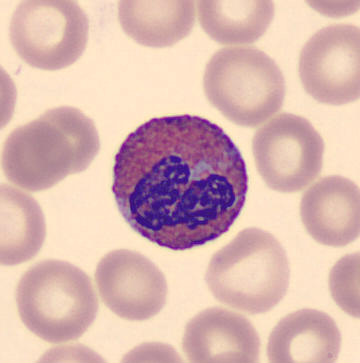

Q: What is the morphological classification of this cell?
A: This is an eosinophilic granulocyte.